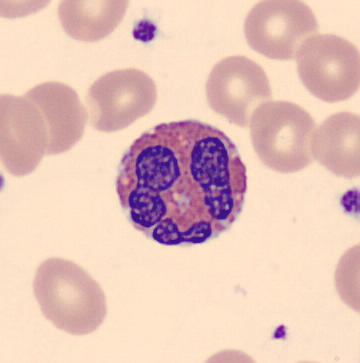Cell = eosinophilic granulocyte. Peripheral blood smear.